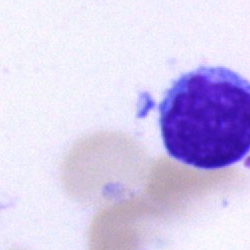 Q: Identify the cell.
A: It is a lymphocyte.